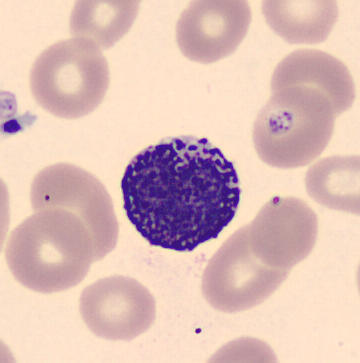Preparation: Peripheral blood film.
{"cell_type": "basophil", "lineage": "myeloid"}